Bone marrow aspirate smear
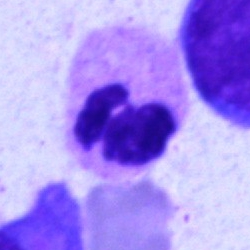

Classification = neutrophil (segmented).